40× objective, oil immersion. Bone marrow aspirate smear.
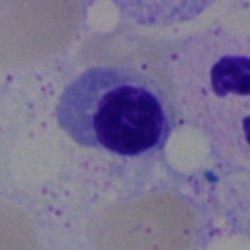

Specimen: bone marrow aspirate smear.
Cell: nucleated red cell.
Lineage: erythroid.